Bone marrow smear
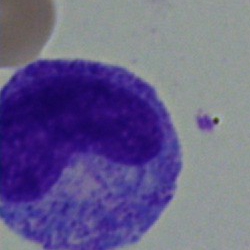Q: What is shown here?
A: A metamyelocyte.